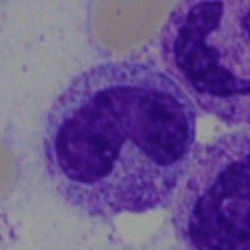Specimen: bone marrow aspirate smear.
Morphological class: neutrophil (band).
Lineage: myeloid.